Peripheral blood film.
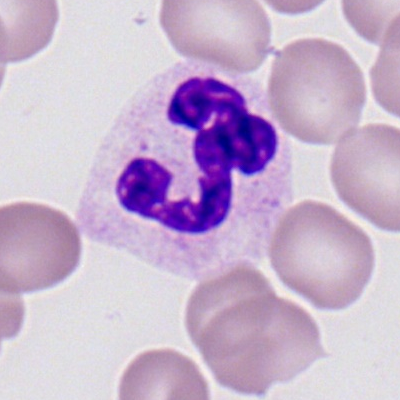

Classification — segmented neutrophil.